Peripheral blood film:
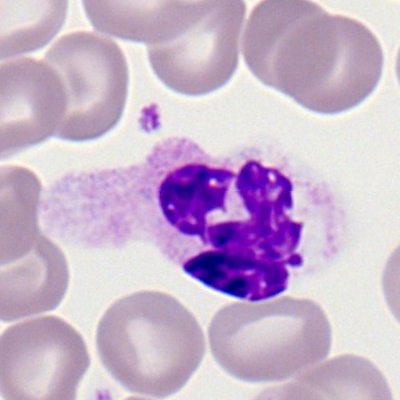

Polymorphonuclear neutrophil.